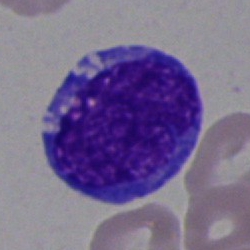

Morphology consistent with a blast.